Bone marrow smear — 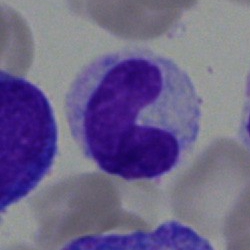
Morphology consistent with a stab cell.